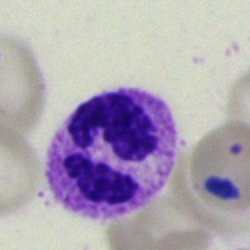

Morphology consistent with a segmented neutrophil.